40× oil immersion. Bone marrow aspirate smear.
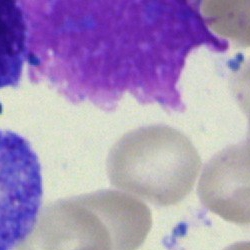 Impression — artefact.